40× oil immersion. Bone marrow aspirate smear:
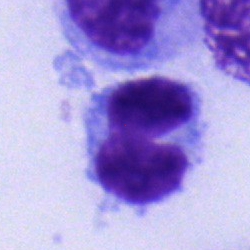Morphological class = lymphocyte.